Bone marrow smear.
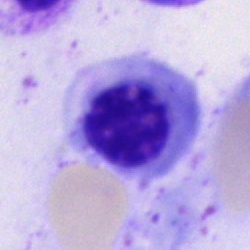
Cell type — nucleated red cell.